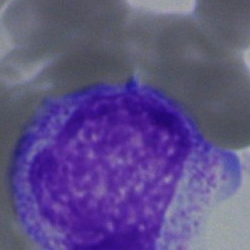

Specimen: bone marrow smear.
Cell type: myelocyte.
Lineage: myeloid.